Bone marrow smear: 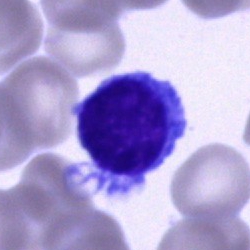 Lymphocyte.